Peripheral blood smear:
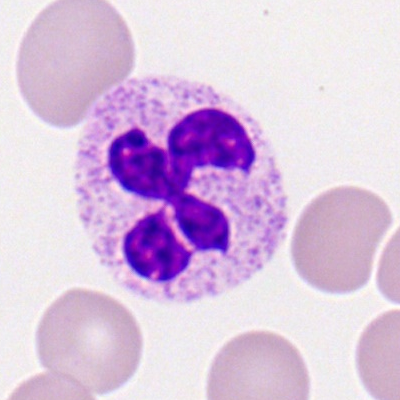

Morphology consistent with a polymorphonuclear neutrophil.